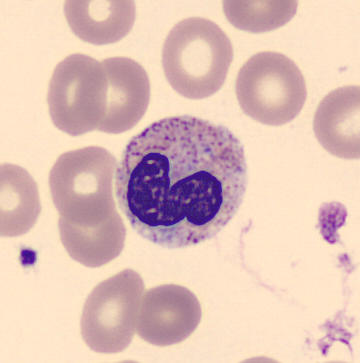

Morphological class = neutrophil (band). Image: Peripheral blood film; 360×363 px.